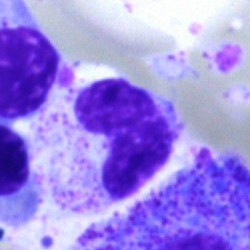 The morphological class is neutrophil (band).